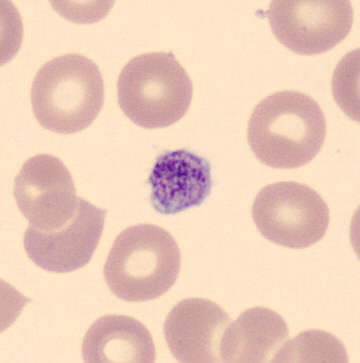

Platelet. Image: Peripheral blood film.